Peripheral blood film — 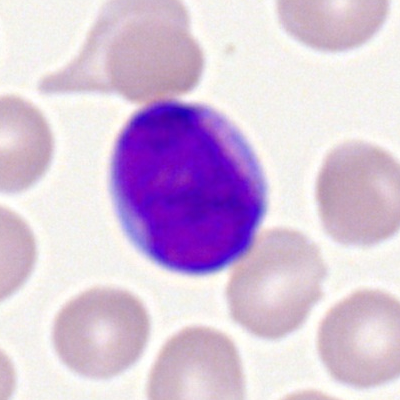 The cell shown is a myeloblast.